Bone marrow smear.
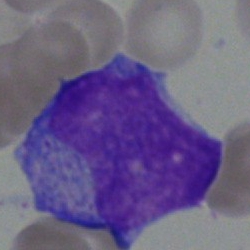 Cell = blast cell.